Bone marrow aspirate smear · 40× oil immersion · May-Grünwald-Giemsa stain
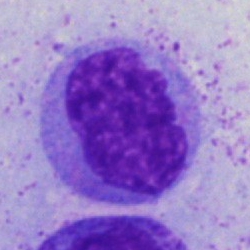Q: What cell is this?
A: It is a monocyte.